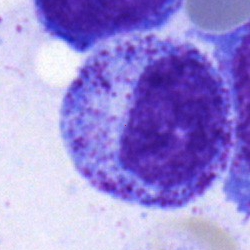Morphology — myelocyte.